Cell of interest centered in the field. Bone marrow smear.
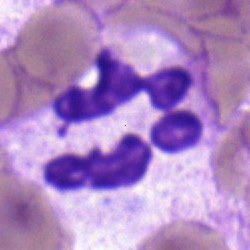 Morphology consistent with a polymorphonuclear neutrophil.